Bone marrow smear — 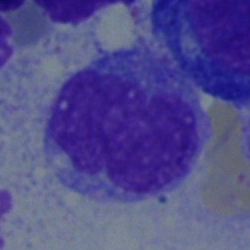Q: What cell is this?
A: It is a monocyte.